Bone marrow smear; 250×250; 40× objective, oil immersion: 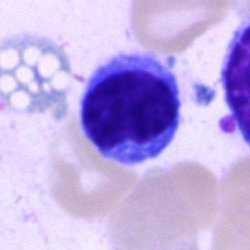

Impression → lymphocyte.